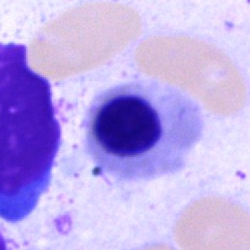
Morphology consistent with a nucleated red blood cell.